Bone marrow aspirate smear: 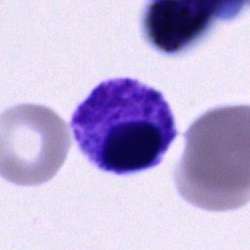

The classification is unidentifiable cell.